Bone marrow aspirate smear
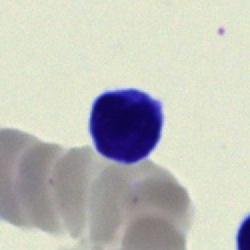

Showing a lymphocyte.